MGG-stained · brightfield microscopy, 40× oil immersion · bone marrow aspirate smear.
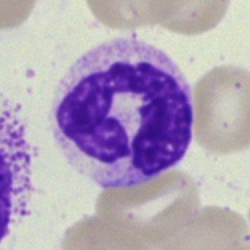Morphology consistent with a polymorphonuclear neutrophil.